May-Grünwald-Giemsa stain; 250×250; bone marrow aspirate smear:
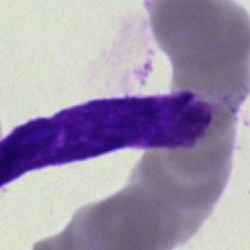 Impression — artifact.